Brightfield microscopy, 40× oil immersion. Bone marrow smear
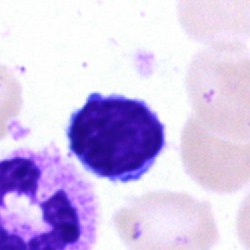
Showing a lymphocyte.